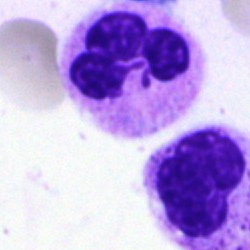
Cell: polymorphonuclear neutrophil.